Bone marrow smear: 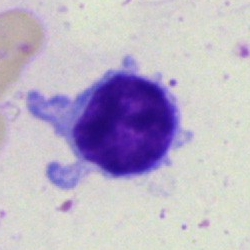 Specimen: bone marrow aspirate smear.
Classification: lymphocyte.
Lineage: lymphoid.